Bone marrow aspirate smear: 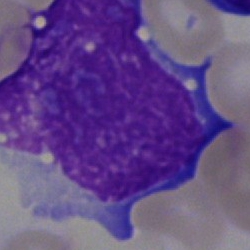Cell: blast.